Bone marrow smear
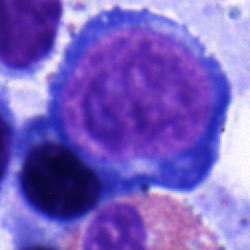 Proerythroblast.